400×400. Peripheral blood film:
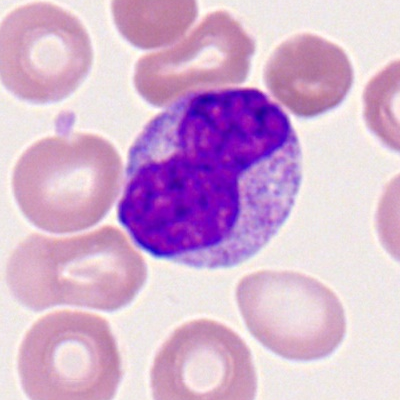

Q: What is the morphological classification of this cell?
A: Monocyte.